Single-cell crop; bone marrow aspirate smear; brightfield microscopy, 40× oil immersion:
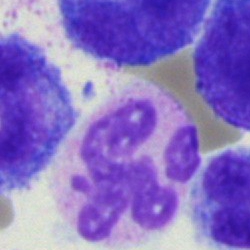

Cell type = polymorphonuclear neutrophil.